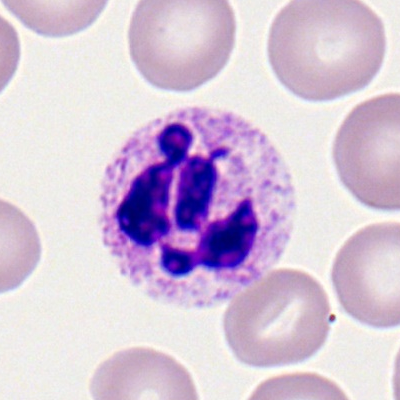 Cell = segmented neutrophil.